Bone marrow aspirate smear · 250×250 px · Pappenheim-stained: 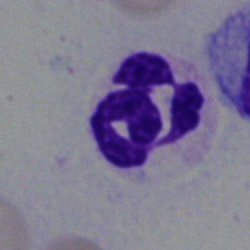 Morphology — neutrophil (segmented).